Bone marrow smear: 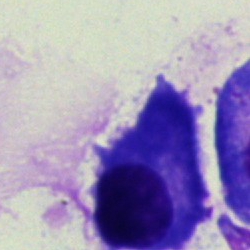
A plasmacyte.